40× oil immersion · image size 250×250 · bone marrow smear.
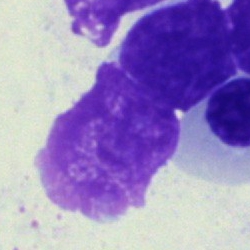 Cell = artefact.